Peripheral blood smear; single-cell crop — 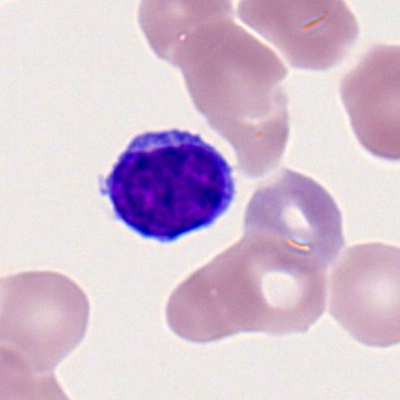 A typical lymphocyte.